MGG-stained · 250 by 250 pixels · bone marrow aspirate smear:
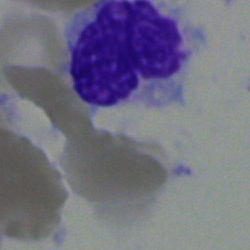
Morphology — polymorphonuclear neutrophil.